Bone marrow aspirate smear: 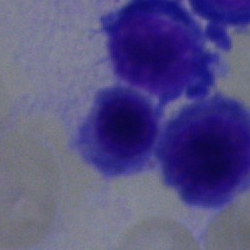 Q: Identify the cell.
A: Normoblast.